Bone marrow aspirate smear — 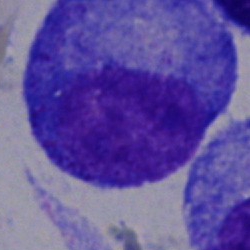
Cell = promyelocyte.